Pappenheim-stained; bone marrow aspirate smear.
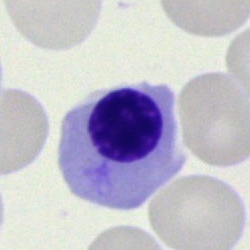 Cell — nucleated red cell.